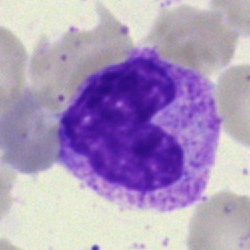 Morphology → stab cell.